Bone marrow aspirate smear
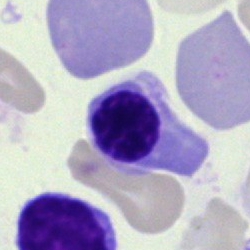

Morphology consistent with a nucleated red cell.